Bone marrow aspirate smear; 40× objective, oil immersion; field centered on one cell — 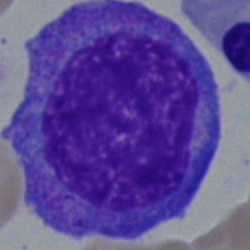 The cell shown is a progranulocyte.